Bone marrow smear: 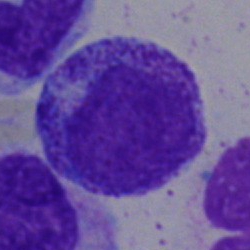
Morphology — myelocyte.